40× oil immersion; bone marrow smear — 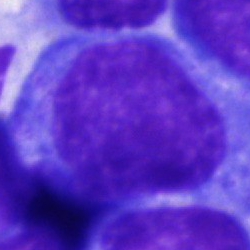A blast cell.